Bone marrow smear.
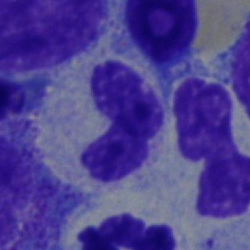

Classification — band-form neutrophil.